Bone marrow smear; cell of interest centered in the field; MGG-stained
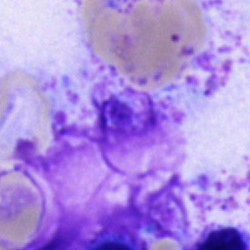Q: What is shown here?
A: This is an artefact.